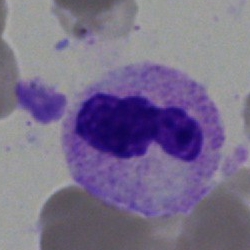
Showing a segmented neutrophil.